Bone marrow smear.
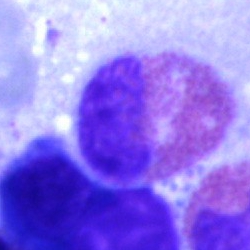
This is an eosinophilic granulocyte.